Bone marrow aspirate smear
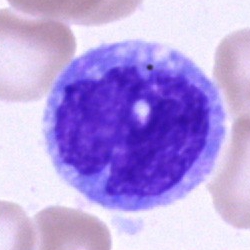The classification is monocyte.